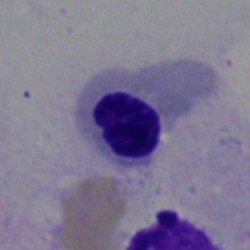
Impression — erythroblast.